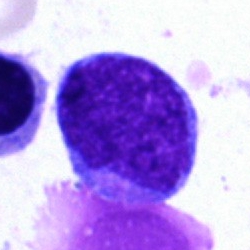 Morphology consistent with a blast cell.